Image size 250×250; cell of interest centered in the field; bone marrow smear
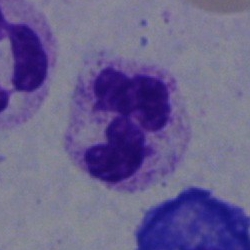 Showing a neutrophil (segmented).